MGG-stained · bone marrow aspirate smear
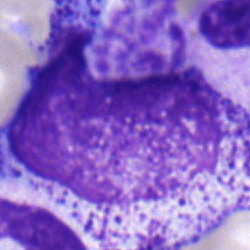

Specimen: bone marrow aspirate smear.
Cell type: myelocyte.